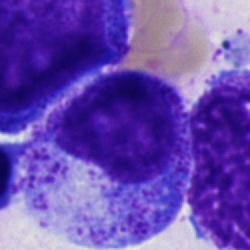
Single-cell crop from a bone marrow smear: promyelocyte.